Single-cell crop · bone marrow aspirate smear · 40× oil immersion — 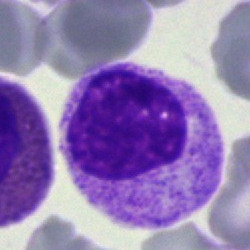 Myelocyte.